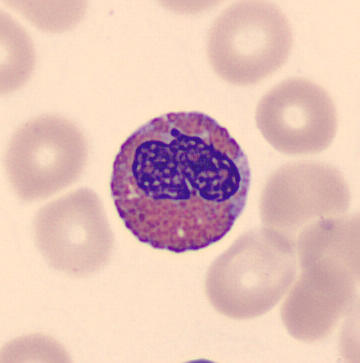 Peripheral blood smear · imaged on a CellaVision DM96 analyser.
{"cell_type": "eosinophil", "lineage": "myeloid"}